Cell of interest centered in the field; peripheral blood film:
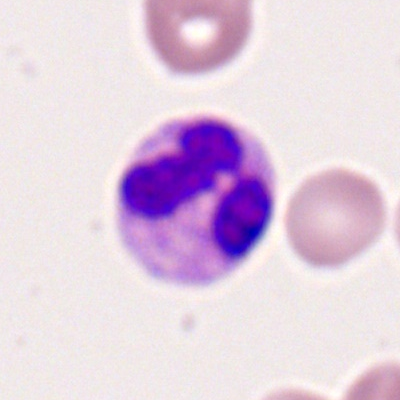Q: What is shown here?
A: Segmented neutrophil.